Bone marrow aspirate smear.
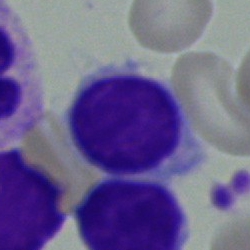 Impression — lymphocyte.